Bone marrow smear — 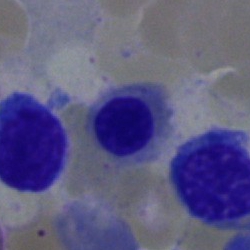

Q: Which cell type is shown here?
A: It is a nucleated red cell.